Bone marrow smear: 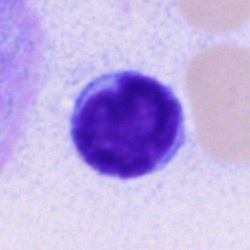 Specimen: bone marrow aspirate smear.
Cell: lymphocyte.
Lineage: lymphoid.